Brightfield, 40× oil-immersion objective · bone marrow aspirate smear · single-cell crop.
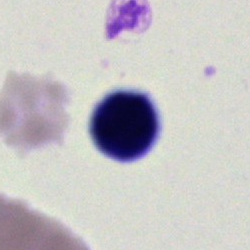
Cell type — artifact.